May-Grünwald-Giemsa/Pappenheim stain. Bone marrow smear
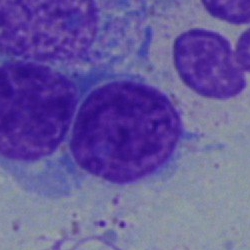 The classification is lymphocyte.